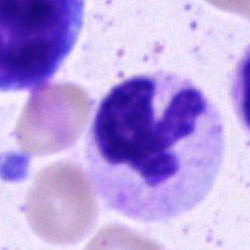 Q: What type of cell is this?
A: Segmented neutrophil.